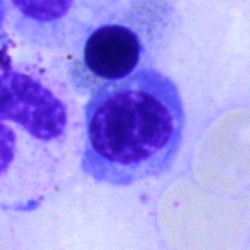This is an erythroblast.